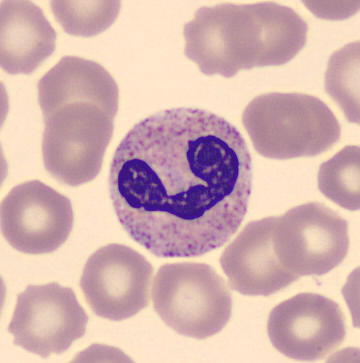Specimen: peripheral blood film.
Cell: stab cell.
Lineage: myeloid.